May-Grünwald-Giemsa stain; cell of interest centered in the field; bone marrow aspirate smear: 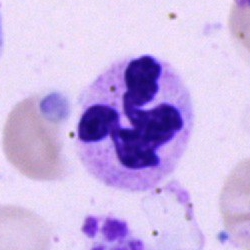Cell: segmented neutrophil.